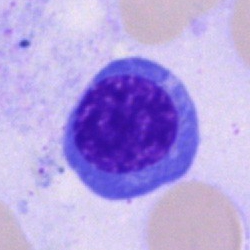 Cell type — nucleated red cell.